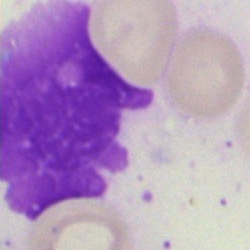 Bone marrow smear showing an artifact.